Bone marrow aspirate smear — 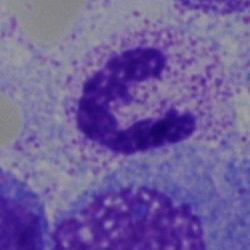
The classification is polymorphonuclear neutrophil.